Bone marrow smear; 250×250; brightfield microscopy, 40× oil immersion.
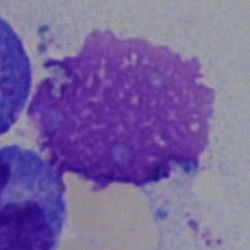
An artefact.